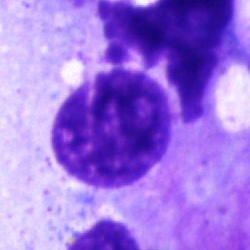 Morphological class — artefact.